Bone marrow smear:
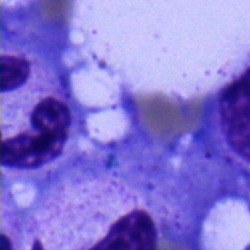
Showing a polymorphonuclear neutrophil.